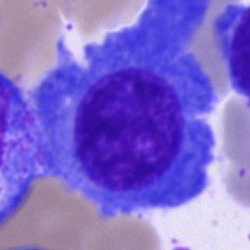
{"cell_type": "plasma cell", "lineage": "lymphoid"}